Bone marrow smear
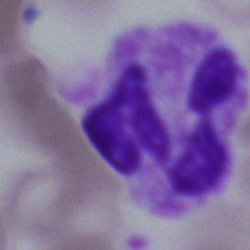Artefact.